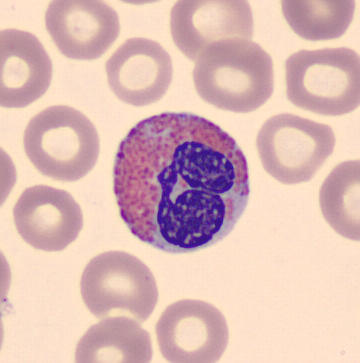
Q: What cell is this?
A: This is an eosinophilic granulocyte.